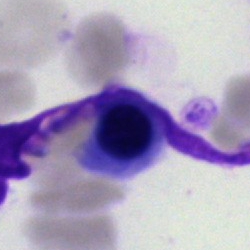

Cell type: artifact.